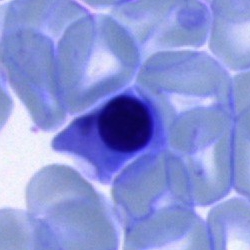Cell type = nucleated red cell.